Bone marrow aspirate smear — 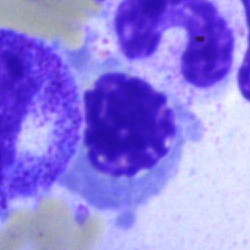 A nucleated red cell.